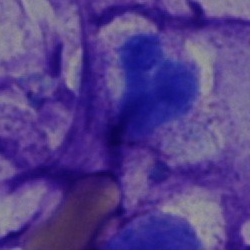

Specimen: bone marrow aspirate smear.
Morphological class: polymorphonuclear neutrophil.
Lineage: myeloid.